Bone marrow aspirate smear.
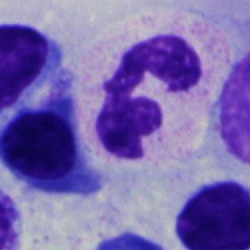

Q: What type of cell is this?
A: A polymorphonuclear neutrophil.